Pappenheim-stained; bone marrow aspirate smear.
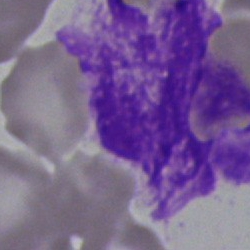
Morphology consistent with an artifact.